Bone marrow smear. 40× oil immersion — 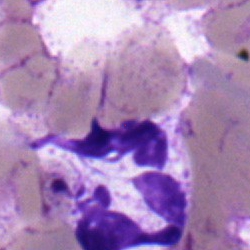Classification — polymorphonuclear neutrophil.